Bone marrow aspirate smear · brightfield, 40× oil-immersion objective.
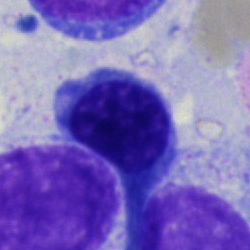 Specimen: bone marrow smear.
Morphological class: nucleated red blood cell.
Lineage: erythroid.